Bone marrow smear · 40× objective, oil immersion
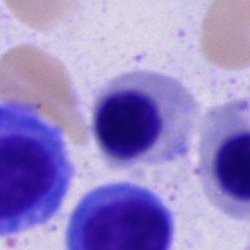
Morphology consistent with a nucleated red cell.